Single-cell crop · bone marrow aspirate smear · brightfield microscopy, 40× oil immersion: 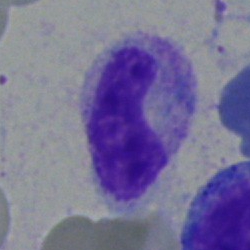

Classification — band neutrophil.